Bone marrow smear. 40× oil immersion — 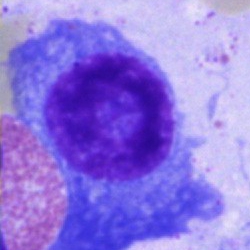

Specimen: bone marrow aspirate smear.
Cell type: plasma cell.
Lineage: lymphoid.